Brightfield microscopy, 40× oil immersion · bone marrow smear: 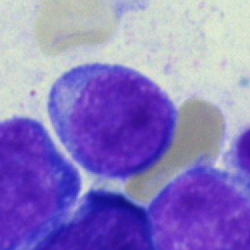
Specimen: bone marrow smear.
Cell: lymphocyte.
Lineage: lymphoid.